Bone marrow smear. MGG-stained
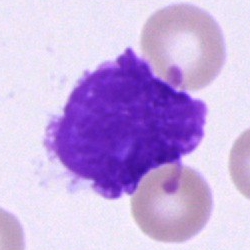

Q: What is shown here?
A: An artefact.